Bone marrow smear · cell of interest centered in the field.
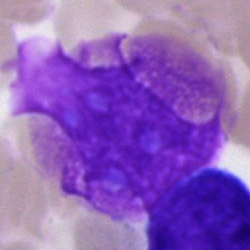Cell at the center identified as an artifact.